May-Grünwald-Giemsa/Pappenheim stain · bone marrow smear:
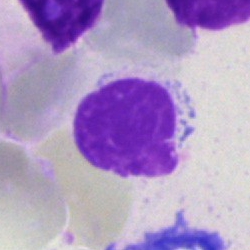 An artefact.